Bone marrow smear; 250×250 px; 40× objective, oil immersion — 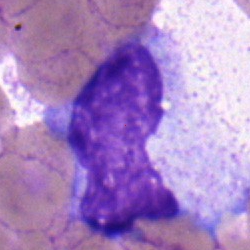
Cell at the center identified as a metamyelocyte.